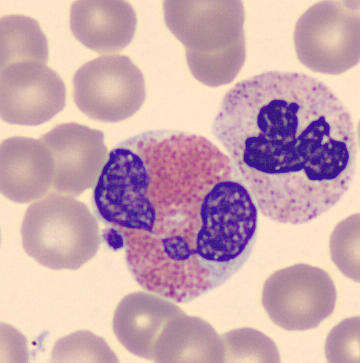 This is an eosinophilic granulocyte.

Peripheral blood film. 360 by 363 pixels.